May-Grünwald-Giemsa/Pappenheim stain · bone marrow aspirate smear · single-cell crop:
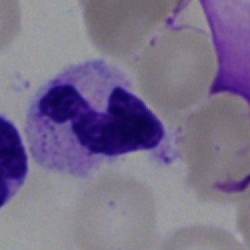Specimen: bone marrow aspirate smear.
Cell: neutrophil (segmented).